Field centered on one cell. Bone marrow smear: 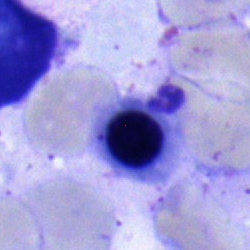Q: What type of cell is this?
A: It is a normoblast.